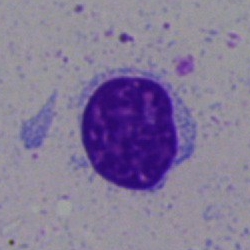
Q: What is the morphological classification of this cell?
A: It is a lymphocyte.